Bone marrow smear:
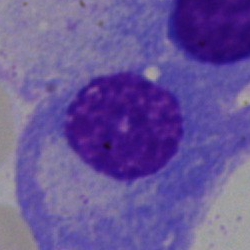
Cell type = plasma cell.